250×250 · bone marrow aspirate smear
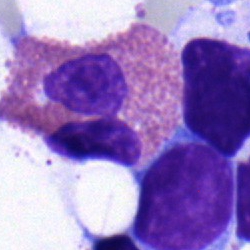Cell type: eosinophil.